Image size 250×250; field centered on one cell; bone marrow aspirate smear
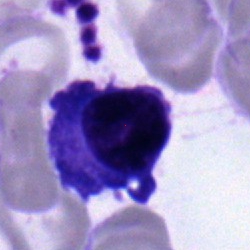
The cell shown is a plasmacyte.